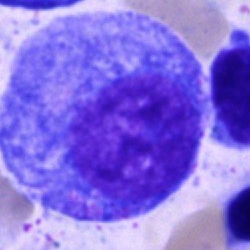

Morphology consistent with a progranulocyte.